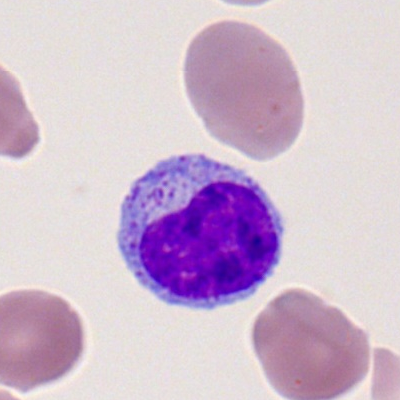
Cell type: lymphocyte.